Bone marrow smear · 40× objective, oil immersion · May-Grünwald-Giemsa/Pappenheim stain
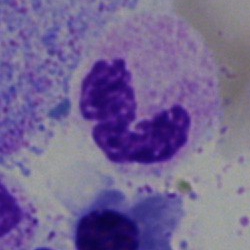Morphology consistent with a segmented neutrophil.